250×250; bone marrow aspirate smear; 40× objective, oil immersion: 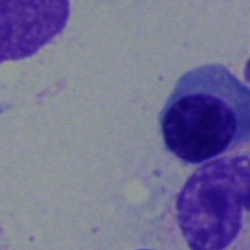

Classification: nucleated red blood cell.